Field centered on one cell. 250×250. Bone marrow aspirate smear:
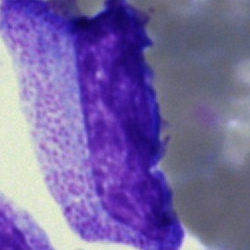A progranulocyte.